Bone marrow smear — 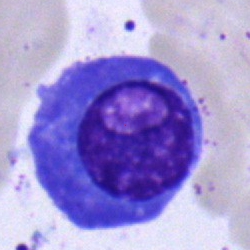 Showing a plasma cell.